Bone marrow aspirate smear. Cell of interest centered in the field
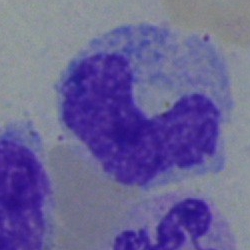The cell type is monocyte.